Bone marrow smear
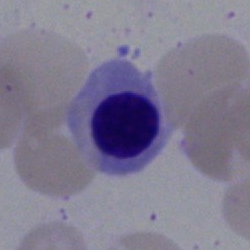 A nucleated red blood cell.